Pappenheim-stained; image size 250×250; bone marrow aspirate smear:
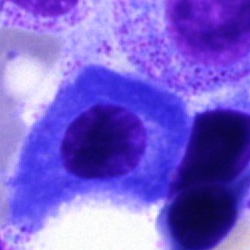 Specimen: bone marrow smear.
Classification: plasmacyte.
Lineage: lymphoid.